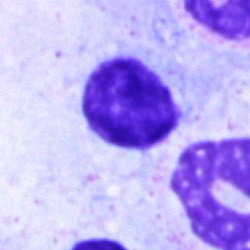

Q: What is shown here?
A: Lymphocyte.